Bone marrow aspirate smear.
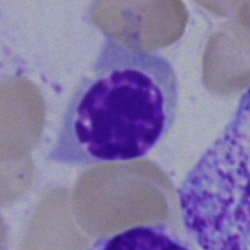Cell type: nucleated red cell.